Bone marrow aspirate smear — 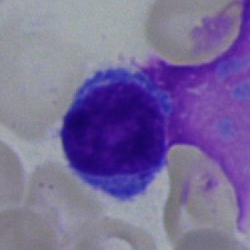
The morphological class is lymphocyte.